Bone marrow aspirate smear:
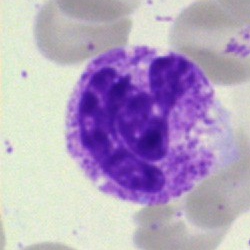

Classification — polymorphonuclear neutrophil.